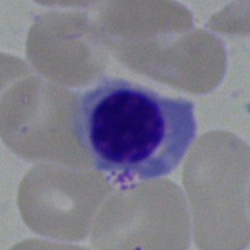An erythroblast on a bone marrow smear.